Bone marrow aspirate smear
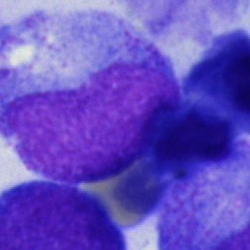 Morphology consistent with a band-form neutrophil.